Bone marrow aspirate smear:
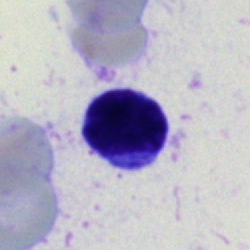

Specimen: bone marrow smear.
Cell: lymphocyte.
Lineage: lymphoid.